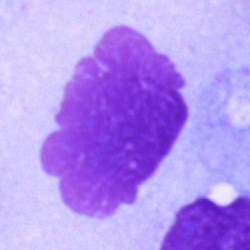
{"cell_type": "artifact"}